Bone marrow smear
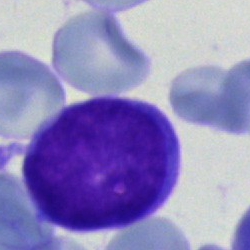Specimen: bone marrow smear.
Morphological class: blast.